Cropped around one cell. Bone marrow smear: 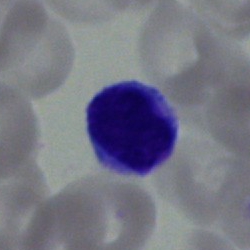Morphology — lymphocyte.